250×250 · 40× oil immersion · bone marrow smear.
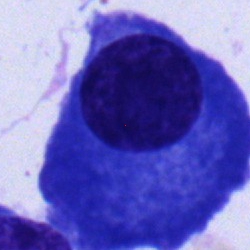
Morphology — plasma cell.